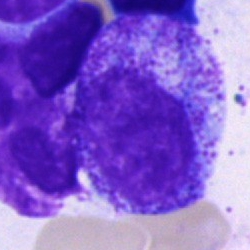 {"cell_type": "progranulocyte", "lineage": "myeloid"}